Bone marrow aspirate smear; 250×250 px
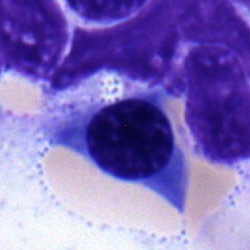 The cell shown is an erythroblast.